Bone marrow smear:
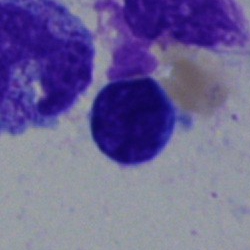Morphological class: lymphocyte.